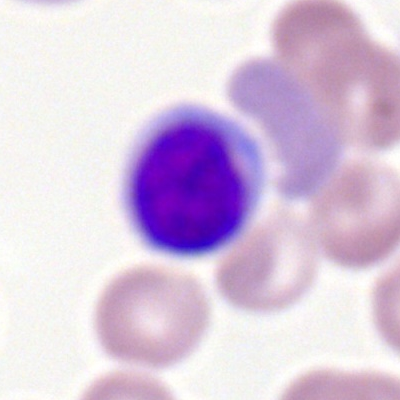

Impression — lymphocyte.